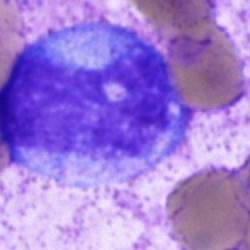 Cell at the center identified as a promyelocyte.